Bone marrow aspirate smear
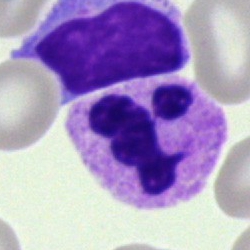

Classification = neutrophil (segmented).